Bone marrow smear:
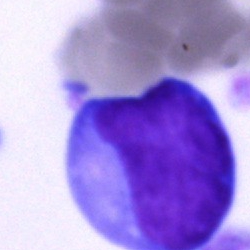 The morphological class is blast.